Bone marrow smear.
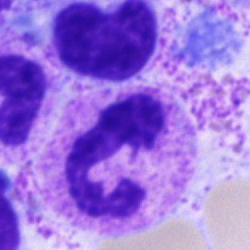
Q: What is shown here?
A: It is a segmented neutrophil.